250×250 px · cell of interest centered in the field · bone marrow aspirate smear:
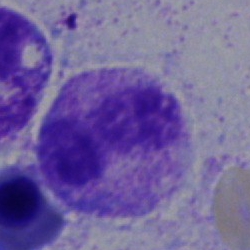Cell at the center identified as a neutrophil (segmented).